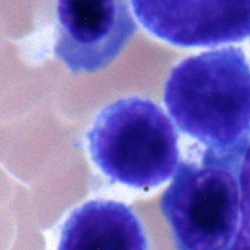 Cell type: lymphocyte.